Bone marrow smear. 250×250: 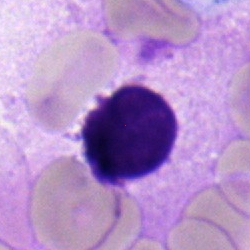
Specimen: bone marrow aspirate smear.
Cell: lymphocyte.
Lineage: lymphoid.